May-Grünwald-Giemsa/Pappenheim stain; bone marrow smear — 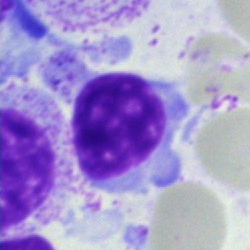 Specimen: bone marrow smear.
Morphological class: lymphocyte.